Bone marrow smear · cell of interest centered in the field:
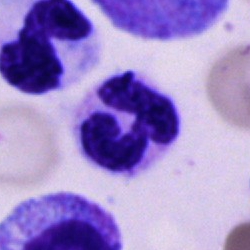 Q: What is the morphological classification of this cell?
A: A segmented neutrophil.